Bone marrow aspirate smear. MGG-stained. 40× oil immersion
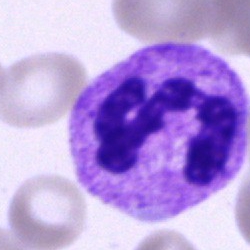
Morphological class — neutrophil (segmented).